40× oil immersion · cell of interest centered in the field · bone marrow aspirate smear: 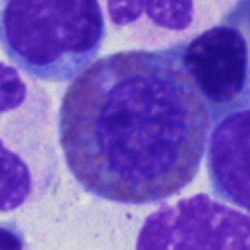
Impression — eosinophil.